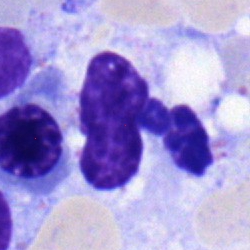
Cell at the center identified as a polymorphonuclear neutrophil.